Peripheral blood film; Romanowsky-type stain
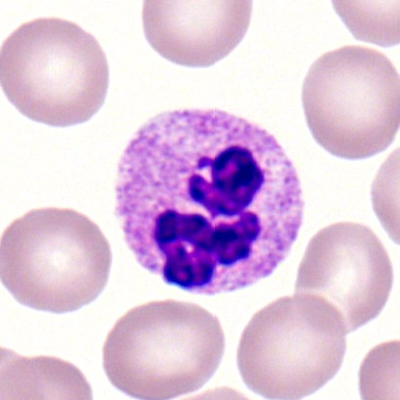A neutrophil (segmented).